Bone marrow aspirate smear
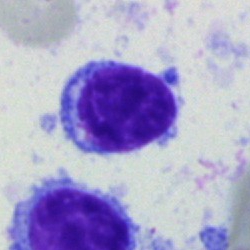 Cell type — lymphocyte.